Bone marrow smear: 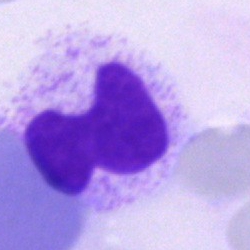
Showing an artifact.